Peripheral blood smear.
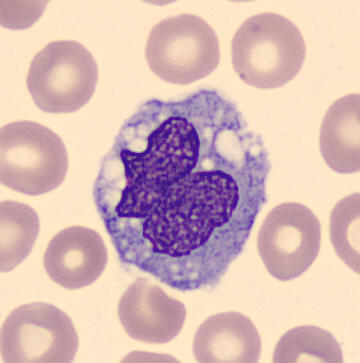
The cell shown is a monocyte.